Bone marrow aspirate smear:
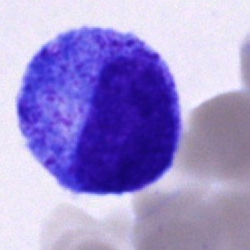
Specimen: bone marrow aspirate smear.
Cell type: promyelocyte.
Lineage: myeloid.